Bone marrow aspirate smear · single-cell crop · May-Grünwald-Giemsa stain: 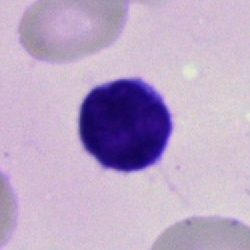

Morphology — lymphocyte.